40× oil immersion · bone marrow aspirate smear.
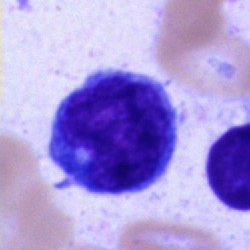

Q: Identify the cell.
A: A blast.